Bone marrow aspirate smear · image size 250×250 — 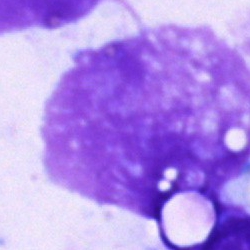Q: What is shown here?
A: This is an artefact.